Cell of interest centered in the field · bone marrow aspirate smear.
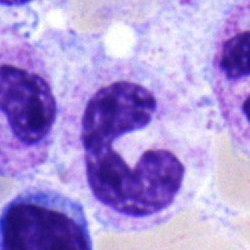
Stab cell.